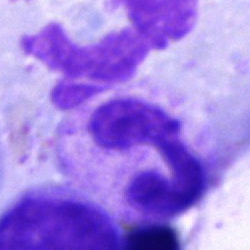
Cell type = artefact.